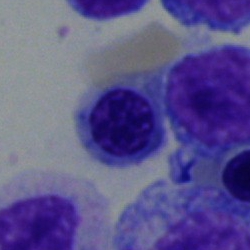
A nucleated red blood cell.